Bone marrow aspirate smear — 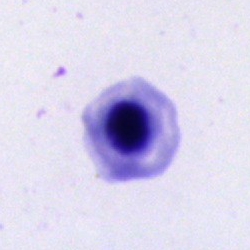

Morphology consistent with a nucleated red blood cell.